May-Grünwald-Giemsa/Pappenheim stain. Bone marrow aspirate smear. Brightfield microscopy, 40× oil immersion: 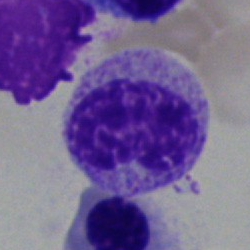
Specimen: bone marrow aspirate smear.
Cell type: metamyelocyte.